40× oil immersion; bone marrow aspirate smear — 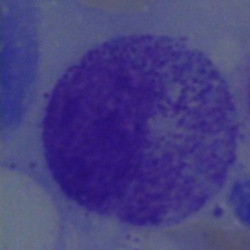
Morphology consistent with a myelocyte.